Bone marrow smear.
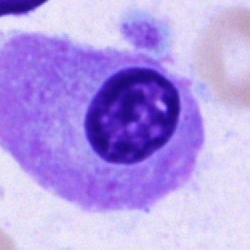
The cell type is plasmacyte.